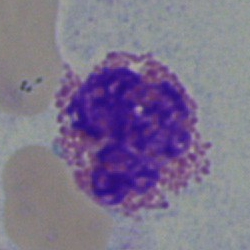Q: What cell is this?
A: An eosinophilic granulocyte.